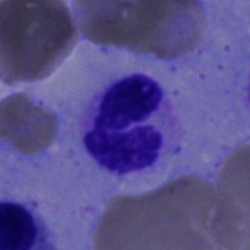

Specimen: bone marrow smear.
Cell: segmented neutrophil.
Lineage: myeloid.